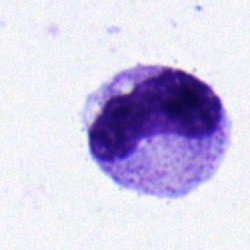 Q: What is shown here?
A: Metamyelocyte.